Bone marrow smear:
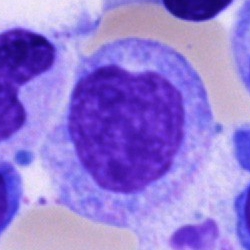 {"cell_type": "promyelocyte", "lineage": "myeloid"}